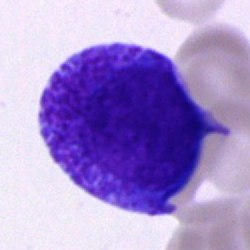 Cell type = progranulocyte.